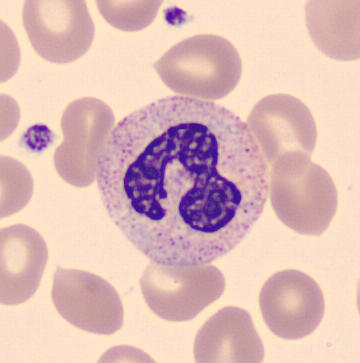Cell: band-form neutrophil. Image: Cell of interest centered in the field. Peripheral blood film.